Bone marrow aspirate smear; brightfield, 40× oil-immersion objective: 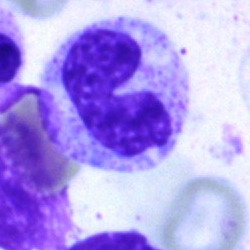 Stab cell.